Bone marrow smear · brightfield, 40× oil-immersion objective.
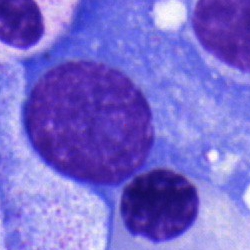
Impression → plasmacyte.